Bone marrow aspirate smear — 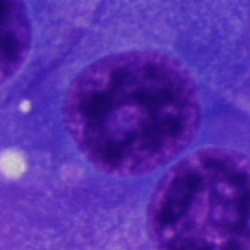 Morphology consistent with an artefact.